250×250. Bone marrow aspirate smear
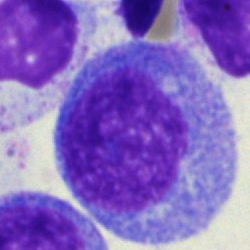

Morphological class: blast.